May-Grünwald-Giemsa/Pappenheim stain · bone marrow smear — 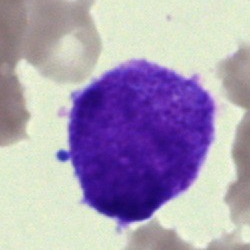
Blast.